Bone marrow aspirate smear. 250×250: 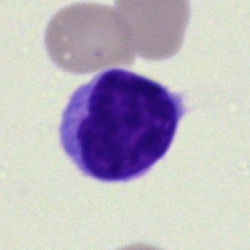 Q: What type of cell is this?
A: It is a lymphocyte.